Bone marrow smear · May-Grünwald-Giemsa stain.
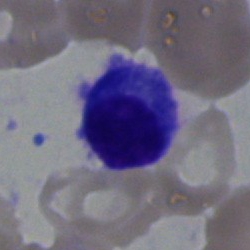
Q: Which cell type is shown here?
A: This is a plasmacyte.